Bone marrow aspirate smear. May-Grünwald-Giemsa stain:
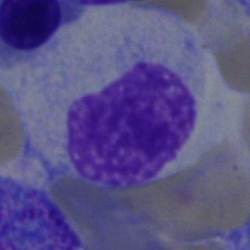Morphological class = myelocyte.